Bone marrow smear
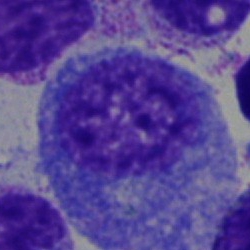

{"cell_type": "promyelocyte", "lineage": "myeloid"}